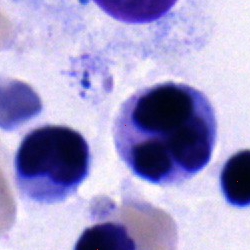

A monocyte on a bone marrow smear.